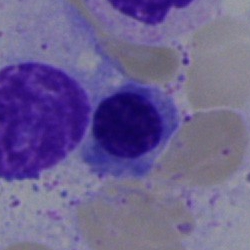

Q: What cell is this?
A: This is an erythroblast.